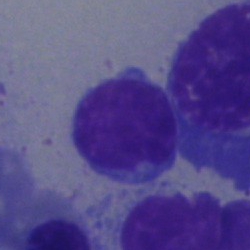The cell type is lymphocyte.